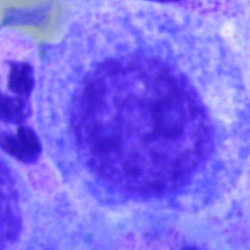

Q: What type of cell is this?
A: A promyelocyte.